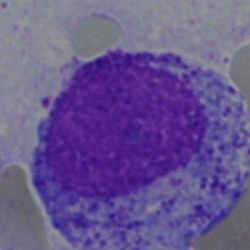
{"cell_type": "promyelocyte"}